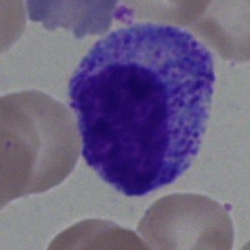 Q: Which cell type is shown here?
A: A progranulocyte.